Bone marrow aspirate smear:
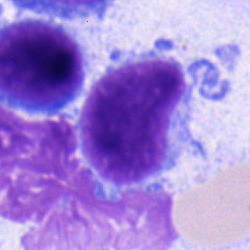
Specimen: bone marrow smear.
Cell: lymphocyte.
Lineage: lymphoid.